40× oil immersion; bone marrow smear — 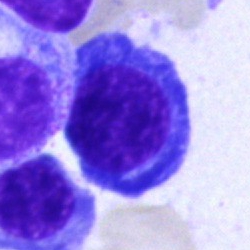 Showing an erythroblast.